Bone marrow aspirate smear — 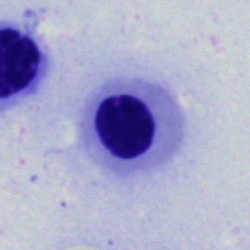
Showing a nucleated red cell.